Pappenheim-stained. Brightfield, 40× oil-immersion objective. Bone marrow smear.
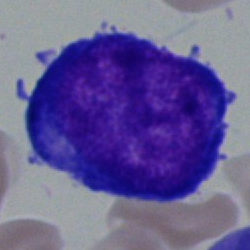 Morphology consistent with a proerythroblast.